Single-cell crop. Bone marrow smear. MGG-stained — 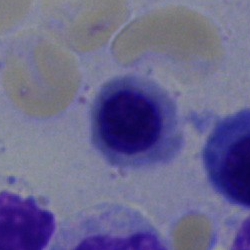
Classification = normoblast.